Bone marrow aspirate smear — 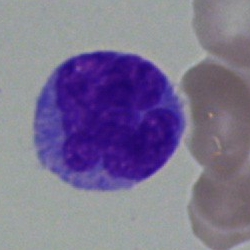This is a monocyte.